Bone marrow aspirate smear; May-Grünwald-Giemsa stain
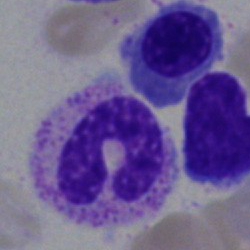Specimen: bone marrow smear.
Classification: polymorphonuclear neutrophil.
Lineage: myeloid.